Bone marrow aspirate smear
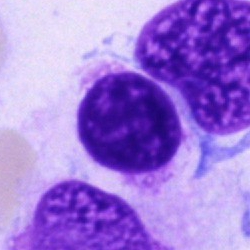
Unidentifiable cell.